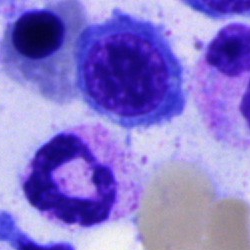Morphology → neutrophil (segmented).